May-Grünwald-Giemsa/Pappenheim stain · bone marrow aspirate smear · 250 by 250 pixels:
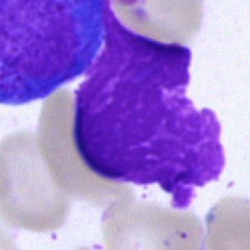

Specimen: bone marrow smear.
Cell type: artifact.